Bone marrow smear — 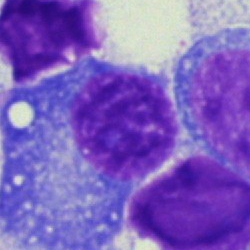Cell type = plasmacyte.